Bone marrow aspirate smear. May-Grünwald-Giemsa/Pappenheim stain. Field centered on one cell:
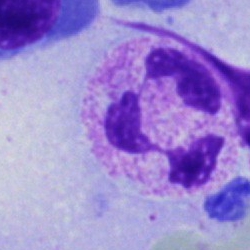Q: What cell is this?
A: It is a polymorphonuclear neutrophil.